Bone marrow aspirate smear: 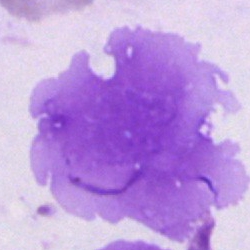
Specimen: bone marrow smear.
Cell type: artifact.